Bone marrow aspirate smear; 250×250 px
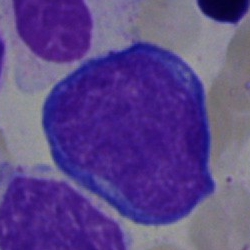Showing a pronormoblast.